MGG-stained. Bone marrow aspirate smear
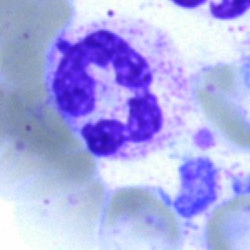

Impression → polymorphonuclear neutrophil.